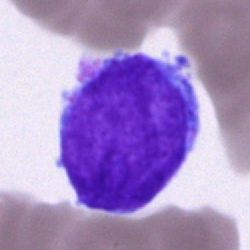 A blast.